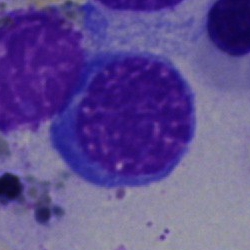Specimen: bone marrow smear.
Cell type: erythroblast.